Brightfield microscopy, 40× oil immersion · bone marrow aspirate smear:
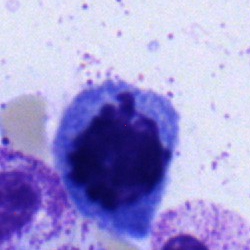 Q: What is shown here?
A: Nucleated red cell.